Bone marrow smear: 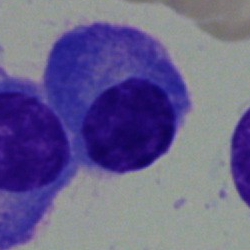 Morphology consistent with a plasma cell.